Bone marrow aspirate smear:
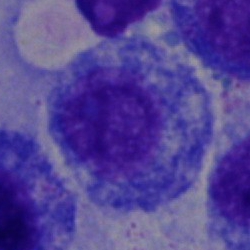Morphological class — promyelocyte.